250×250 px. Bone marrow smear. May-Grünwald-Giemsa stain
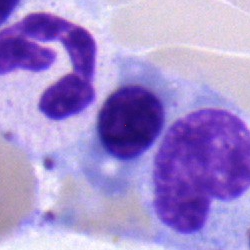

Nucleated red blood cell.